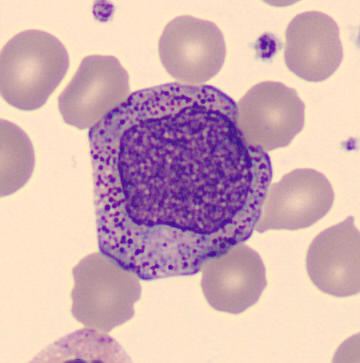
Preparation: Peripheral blood smear.

Showing a promyelocyte.